Brightfield, 40× oil-immersion objective. Bone marrow smear: 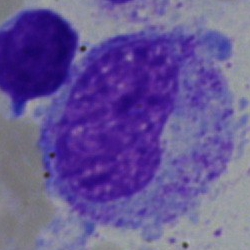Cell = metamyelocyte.